Bone marrow smear · cropped around one cell
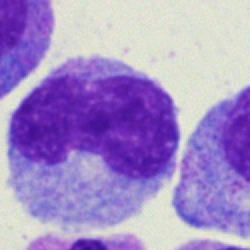
Cell at the center identified as a monocyte.